MGG-stained. Bone marrow aspirate smear. Brightfield microscopy, 40× oil immersion
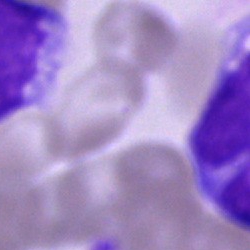

The cell type is artefact.